Bone marrow smear
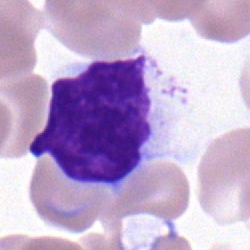
Cell at the center identified as a lymphocyte.